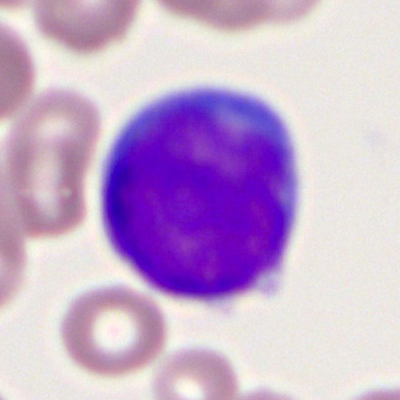
Morphology — myeloid blast.